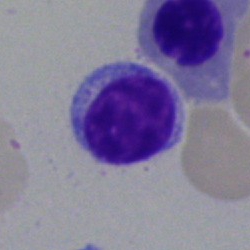
Q: What is shown here?
A: A lymphocyte.